250×250; bone marrow smear — 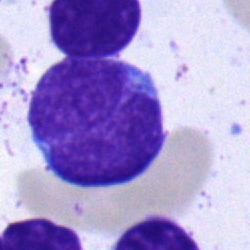Specimen: bone marrow smear.
Cell type: lymphocyte.
Lineage: lymphoid.